Peripheral blood smear
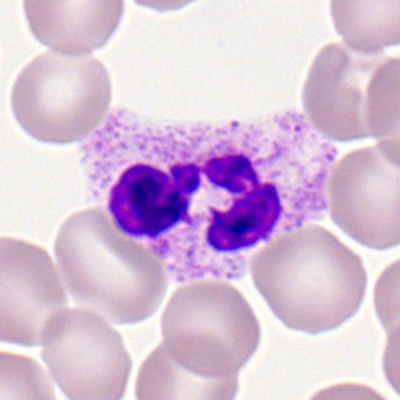Morphology → neutrophil (segmented).